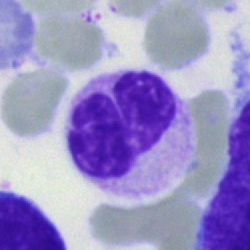Morphological class — band neutrophil.